Single-cell crop; bone marrow aspirate smear; 40× objective, oil immersion
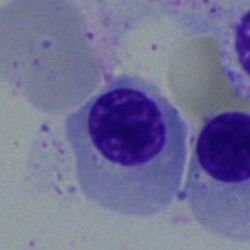

Impression — nucleated red cell.